Bone marrow smear.
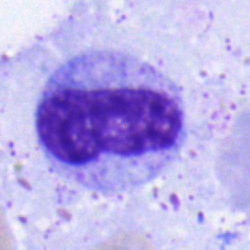Cell type = metamyelocyte.